Bone marrow aspirate smear; 40× oil immersion; cropped around one cell: 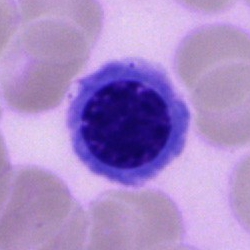 Classification — normoblast.